Bone marrow aspirate smear:
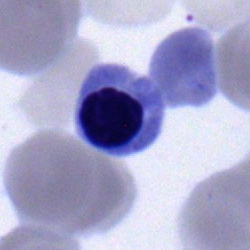This is a nucleated red blood cell.